Bone marrow smear — 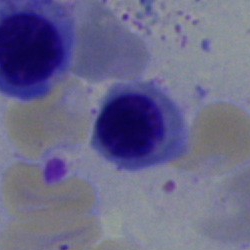A normoblast.